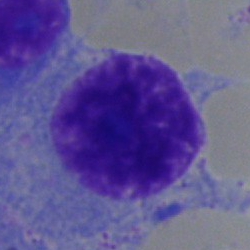

A plasmacyte.